Bone marrow aspirate smear
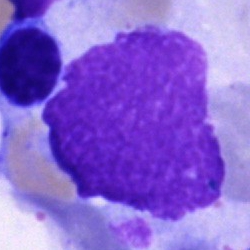
The classification is artifact.